Peripheral blood film
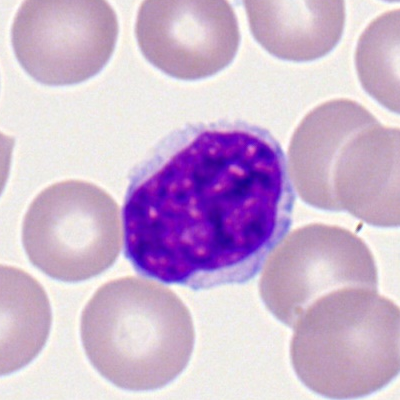 Classification = typical lymphocyte.